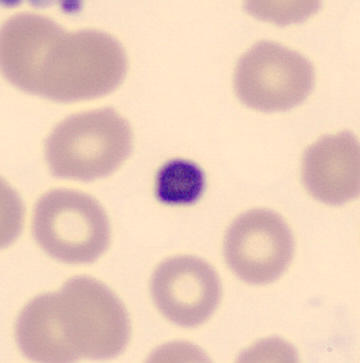Morphological class: platelet (thrombocyte).